Brightfield microscopy, 40× oil immersion; bone marrow aspirate smear: 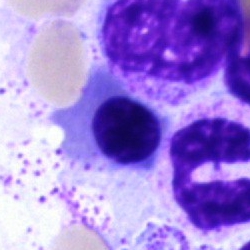

The cell type is normoblast.